Bone marrow aspirate smear
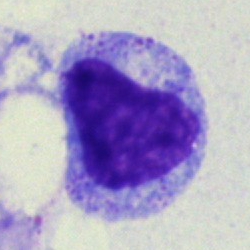
Classification = progranulocyte.